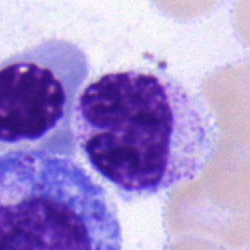Q: What is shown here?
A: Band neutrophil.